Cell of interest centered in the field; Pappenheim-stained; bone marrow aspirate smear
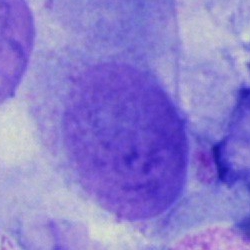

This is an artefact.